Bone marrow smear; brightfield, 40× oil-immersion objective.
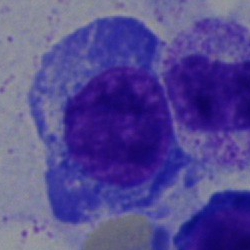
Morphological class = plasmacyte.